Bone marrow aspirate smear:
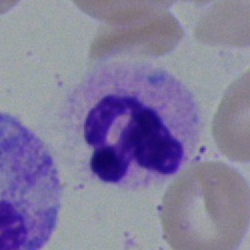
Specimen: bone marrow smear.
Cell type: segmented neutrophil.
Lineage: myeloid.